Peripheral blood smear: 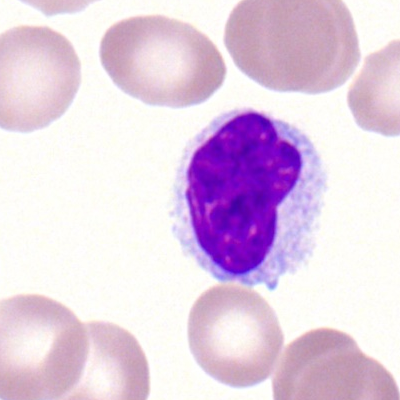Specimen: peripheral blood film.
Cell type: lymphocyte.